Bone marrow aspirate smear.
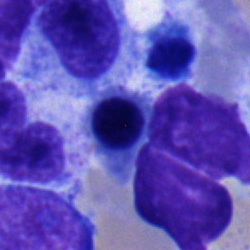 Impression — nucleated red cell.